Bone marrow smear
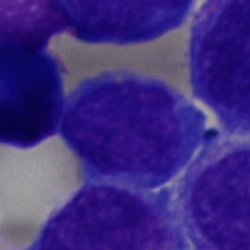Blast.